Bone marrow smear · field centered on one cell · image size 250×250: 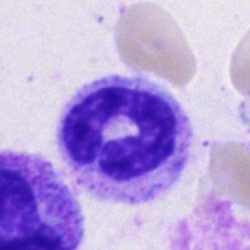 Specimen: bone marrow smear.
Morphological class: band-form neutrophil.